Bone marrow smear — 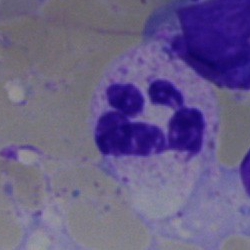
The cell shown is a segmented neutrophil.